May-Grünwald-Giemsa/Pappenheim stain. Cell of interest centered in the field. Bone marrow aspirate smear: 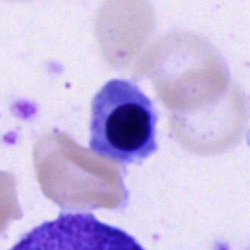 Specimen: bone marrow smear.
Cell: erythroblast.
Lineage: erythroid.